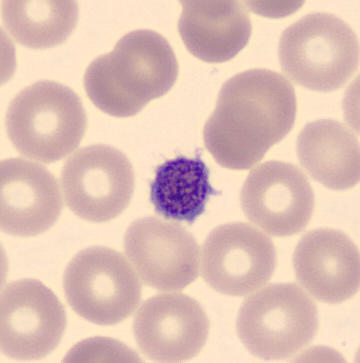

Preparation: Peripheral blood film. Morphology — thrombocyte.